Bone marrow aspirate smear
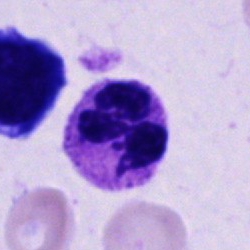Morphology → polymorphonuclear neutrophil.